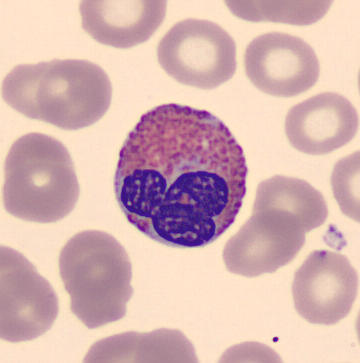 Cell at the center identified as an eosinophil.

Preparation: Peripheral blood smear. MGG-stained. Image size 360×363.